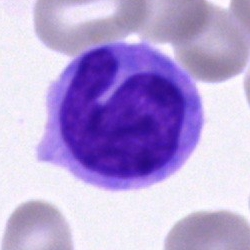

Q: What is the morphological classification of this cell?
A: This is an unidentifiable cell.